Bone marrow aspirate smear — 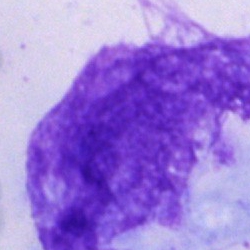The morphological class is artefact.